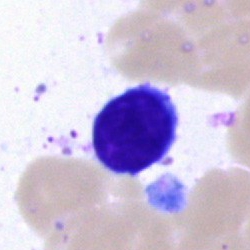

Classification: lymphocyte.